MGG-stained; bone marrow aspirate smear; field centered on one cell
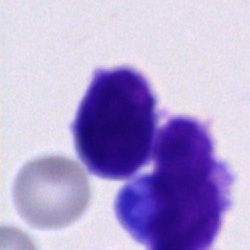 Morphology consistent with a blast.